Bone marrow smear: 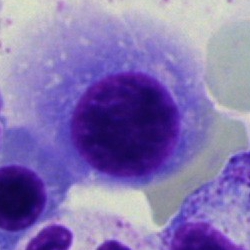
Specimen: bone marrow smear.
Cell: artifact.